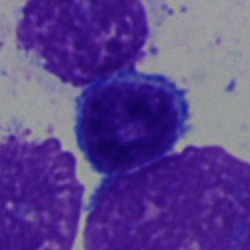

Cell type = lymphocyte.